Bone marrow smear — 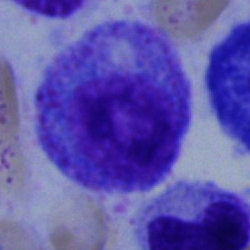 This is a myelocyte.